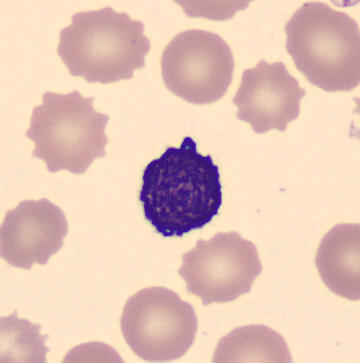

Peripheral blood smear. Q: What is shown here?
A: A lymphocyte.